Bone marrow smear:
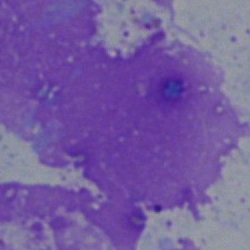 Cell at the center identified as an artifact.